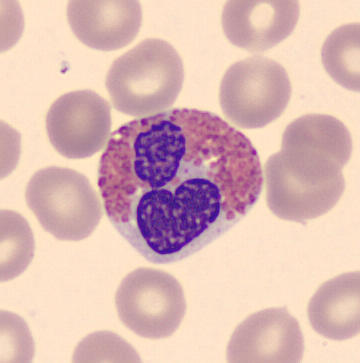
Acquisition: Peripheral blood smear.

Classification: eosinophil.